Peripheral blood film
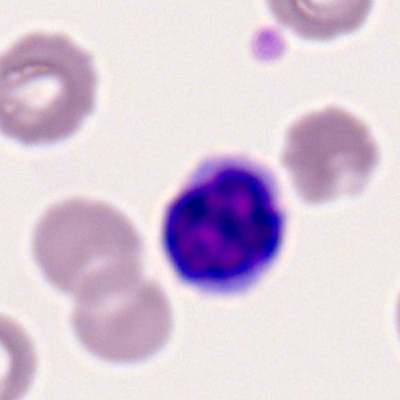 Typical lymphocyte.